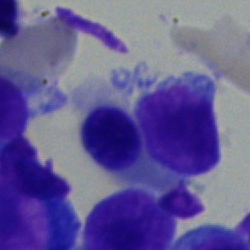

Single-cell crop from a bone marrow smear: erythroblast.